Bone marrow aspirate smear
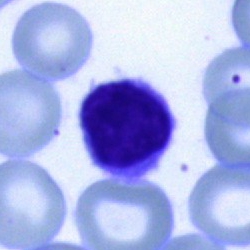
Specimen: bone marrow smear.
Cell: lymphocyte.
Lineage: lymphoid.